Bone marrow aspirate smear
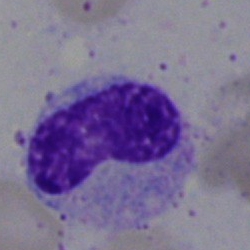 Morphology → stab cell.